Bone marrow aspirate smear:
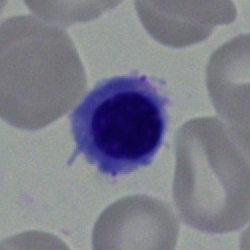

The classification is normoblast.